Pappenheim-stained; bone marrow smear.
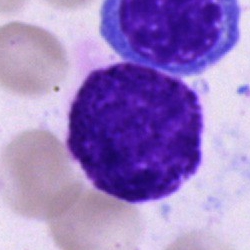An eosinophil.